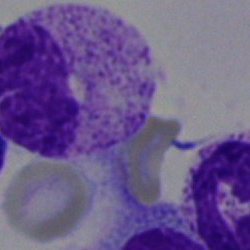Bone marrow aspirate smear, cell at the center — myelocyte.